Pappenheim-stained · bone marrow aspirate smear.
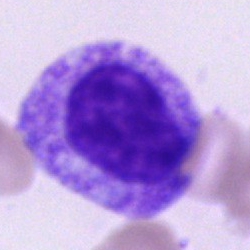Specimen: bone marrow aspirate smear.
Cell: promyelocyte.
Lineage: myeloid.